Bone marrow smear: 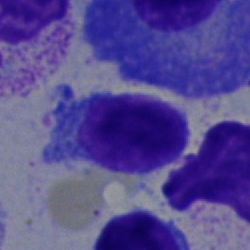

Q: What cell is this?
A: Lymphocyte.